250×250 px. Bone marrow aspirate smear
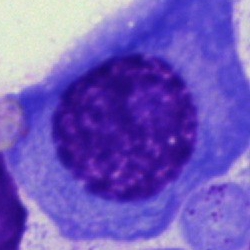
Classification — plasma cell.